40× oil immersion · bone marrow aspirate smear.
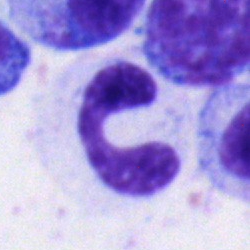 Cell: myelocyte.